Peripheral blood smear: 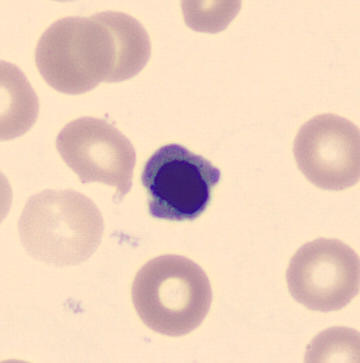

Morphology consistent with a nucleated red cell.